Bone marrow aspirate smear
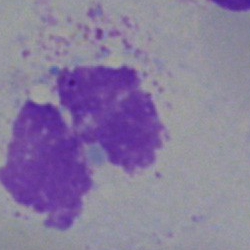

Classification: artifact.